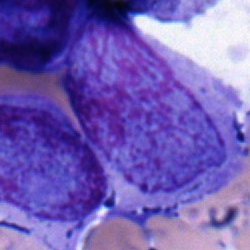

Specimen: bone marrow aspirate smear.
Morphological class: blast cell.